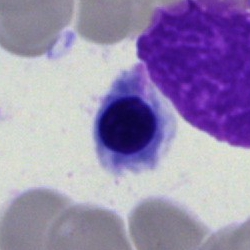
Morphology → nucleated red blood cell.